Bone marrow smear
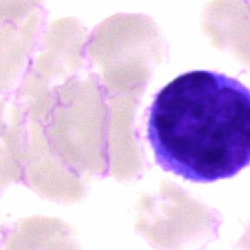

Cell type — lymphocyte.